Bone marrow smear · 250×250 px:
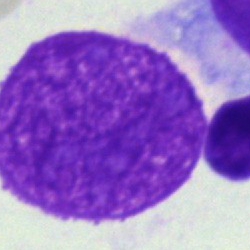

Specimen: bone marrow smear.
Morphological class: artifact.